Bone marrow smear:
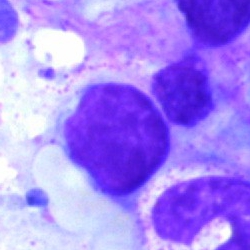
Morphology consistent with a lymphocyte.